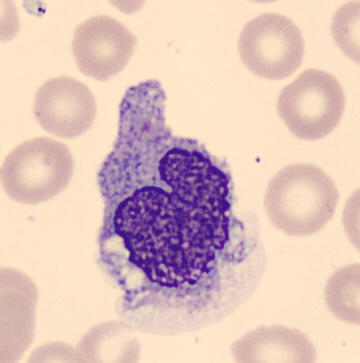

Cell at the center identified as a monocyte.